Bone marrow smear — 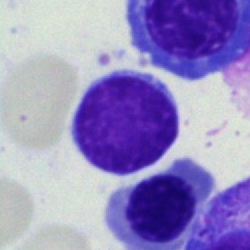 Impression — lymphocyte.